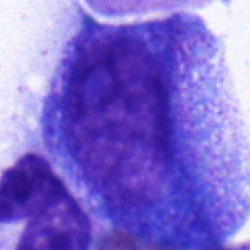
A promyelocyte.